Bone marrow aspirate smear: 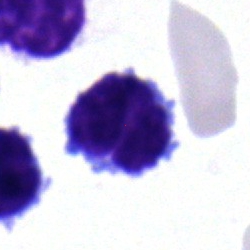Impression → lymphocyte.